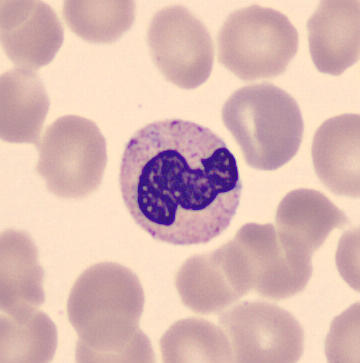 Image: Peripheral blood film. The cell is band-form neutrophil.